Bone marrow aspirate smear
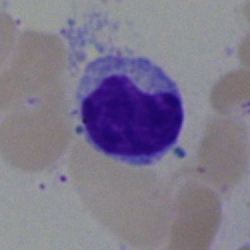Q: What cell is this?
A: It is a lymphocyte.